Bone marrow smear.
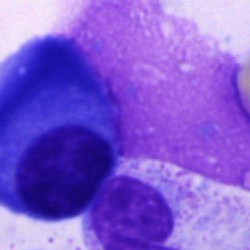

Cell — plasma cell.